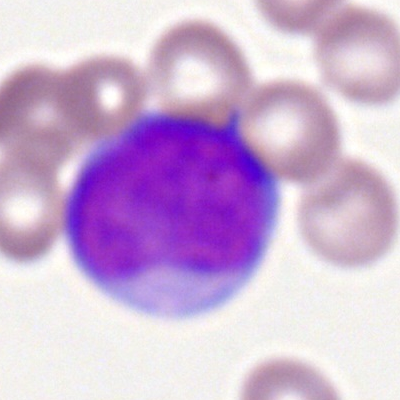
Q: What cell is this?
A: Myeloblast.